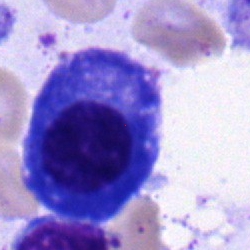 The classification is plasma cell.